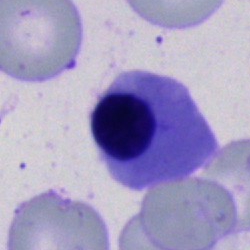

Classification: normoblast.